Bone marrow smear:
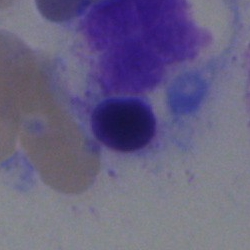 This is a nucleated red blood cell.